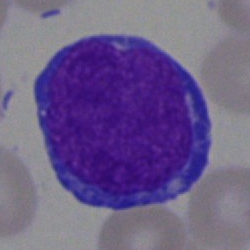

Specimen: bone marrow smear.
Cell: blast.